Bone marrow smear
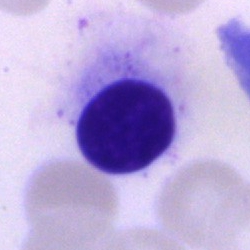

Q: What type of cell is this?
A: An unidentifiable cell.